May-Grünwald-Giemsa/Pappenheim stain · bone marrow aspirate smear — 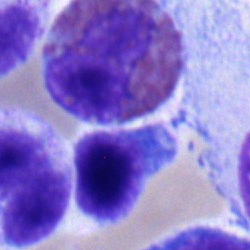 Q: What type of cell is this?
A: An eosinophilic granulocyte.